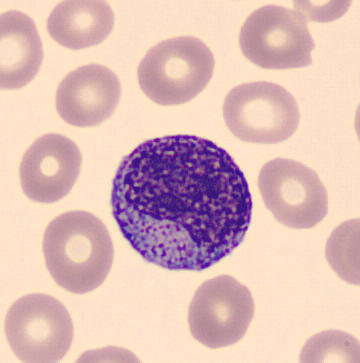

Morphology consistent with a myelocyte.

360×363 px. Peripheral blood smear.